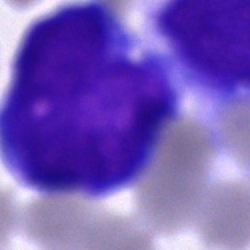
Cell — blast cell.